Peripheral blood film:
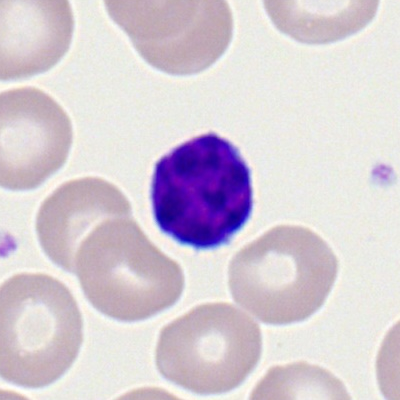Morphology consistent with a typical lymphocyte.